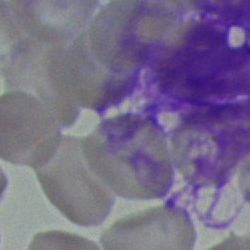 Q: What is shown here?
A: It is an artefact.